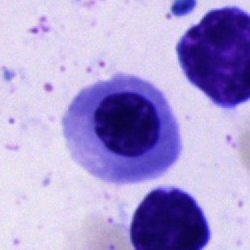
Showing a nucleated red cell.